Bone marrow aspirate smear:
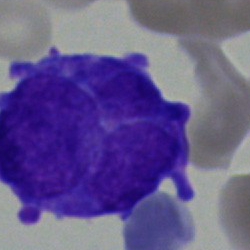
Q: What is shown here?
A: It is a blast cell.